Bone marrow aspirate smear — 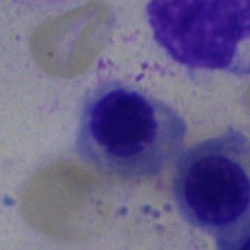

Specimen: bone marrow aspirate smear.
Cell: normoblast.
Lineage: erythroid.